Bone marrow aspirate smear. May-Grünwald-Giemsa/Pappenheim stain.
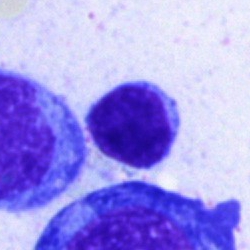

Impression → lymphocyte.